Peripheral blood smear: 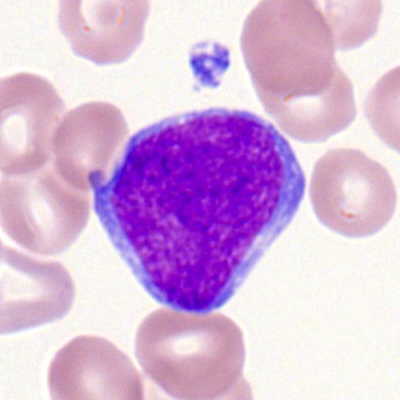 Impression — myeloblast.